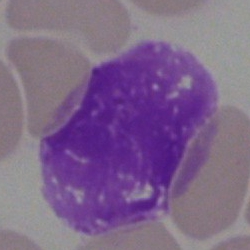Q: What is shown here?
A: Artifact.